Bone marrow aspirate smear — 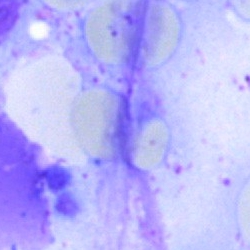
The cell type is artifact.